Bone marrow smear:
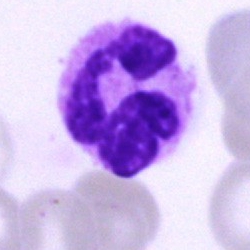

Cell at the center identified as a polymorphonuclear neutrophil.